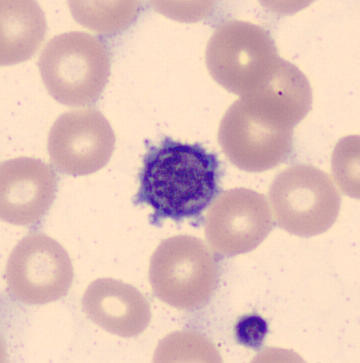 Acquisition: Peripheral blood smear; CellaVision DM96.
A thrombocyte.